Peripheral blood film · 400 by 400 pixels.
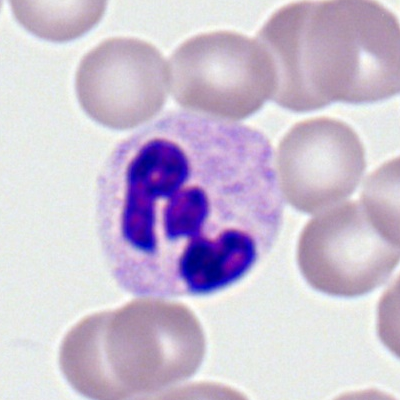 Cell type — polymorphonuclear neutrophil.